Single-cell crop · bone marrow smear — 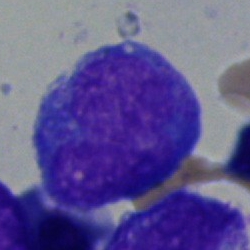

This is a blast.